Image size 250×250. Bone marrow aspirate smear. May-Grünwald-Giemsa stain — 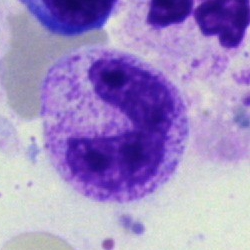 Morphology — stab cell.